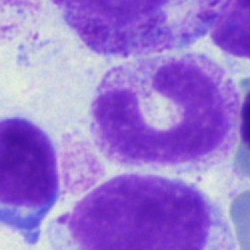 The morphological class is stab cell.